Bone marrow aspirate smear — 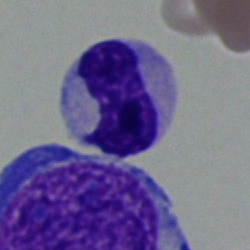

The cell shown is a neutrophil (band).